Cropped around one cell; bone marrow aspirate smear; 40× oil immersion:
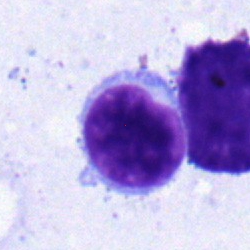Lymphocyte.